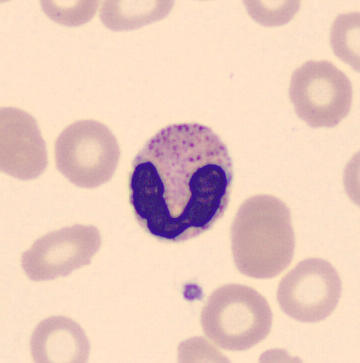
This is a band neutrophil.

Preparation: Peripheral blood smear; MGG-stained; imaged on a CellaVision DM96 analyser.